Bone marrow aspirate smear: 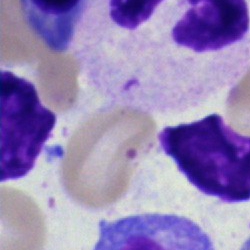
Classification — artefact.